Peripheral blood film.
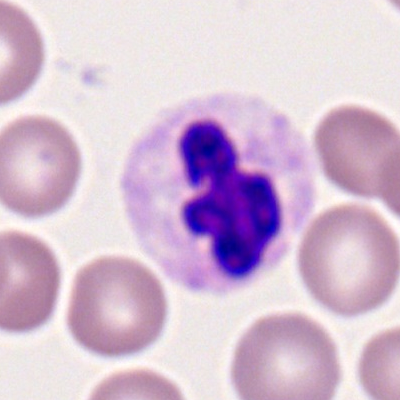 The cell type is neutrophil (segmented).